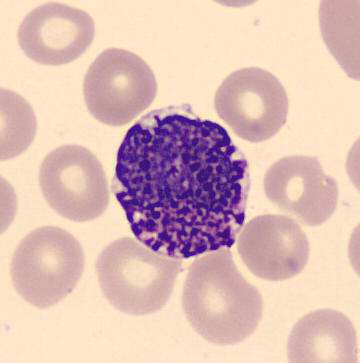The cell shown is a basophilic granulocyte. May Grünwald-Giemsa stain · peripheral blood smear · 360×363 px.